250 by 250 pixels · bone marrow smear
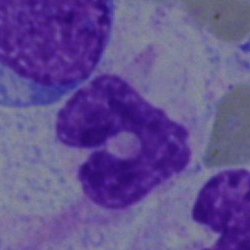 Morphology — polymorphonuclear neutrophil.